May-Grünwald-Giemsa/Pappenheim stain. Bone marrow smear: 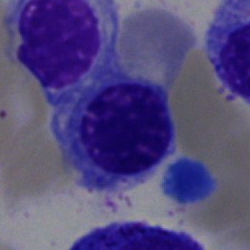The cell shown is a normoblast.